400 by 400 pixels. Romanowsky-stained. Peripheral blood film.
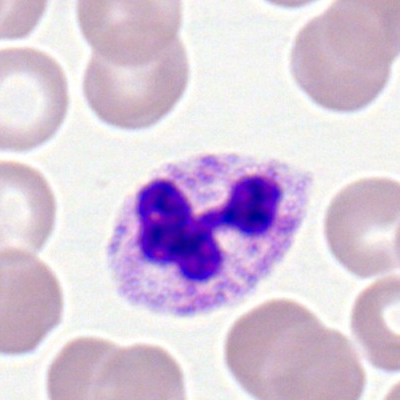
{"cell_type": "neutrophil (segmented)"}